Bone marrow smear · 40× objective, oil immersion · Pappenheim-stained: 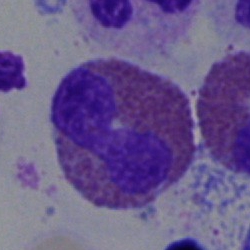

Q: What is the morphological classification of this cell?
A: It is an eosinophilic granulocyte.